Bone marrow smear.
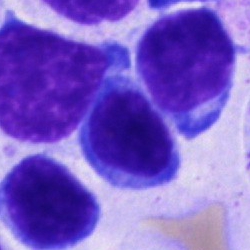 The classification is lymphocyte.